Peripheral blood smear: 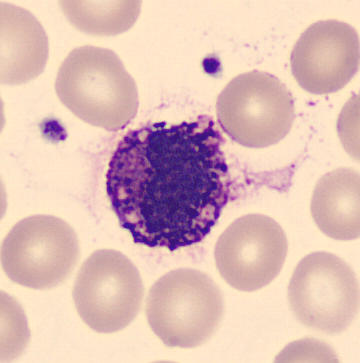Q: What cell is this?
A: This is a basophilic granulocyte.